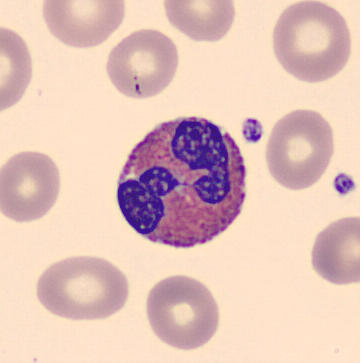

Cell at the center identified as an eosinophil. Peripheral blood smear.